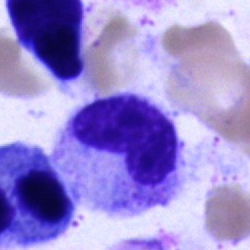 A metamyelocyte.